Bone marrow aspirate smear
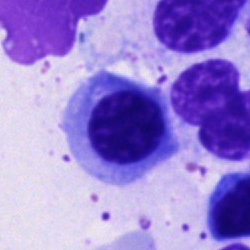Classification: nucleated red cell.